Bone marrow aspirate smear; image size 250×250: 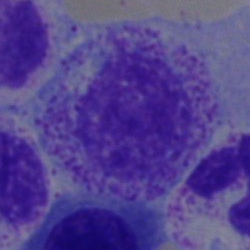 Q: What is shown here?
A: A myelocyte.